Cropped around one cell · peripheral blood film.
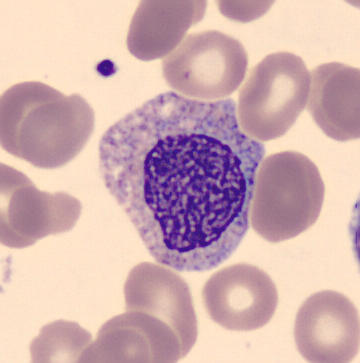
This is a myelocyte.